Bone marrow smear; image size 250×250; field centered on one cell.
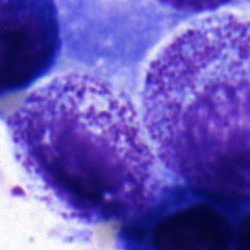Specimen: bone marrow smear.
Cell type: myelocyte.